Bone marrow aspirate smear; May-Grünwald-Giemsa stain.
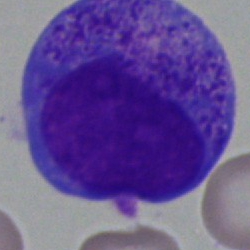 The classification is progranulocyte.